Field centered on one cell; bone marrow aspirate smear; 250×250
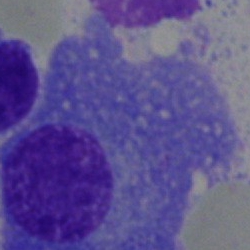
Specimen: bone marrow aspirate smear.
Cell: plasmacyte.
Lineage: lymphoid.